Peripheral blood smear
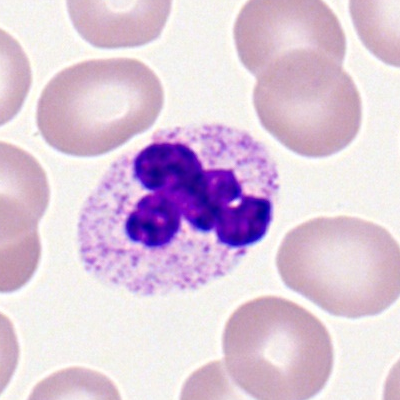
Specimen: peripheral blood film.
Morphological class: polymorphonuclear neutrophil.
Lineage: myeloid.